250×250. Bone marrow smear. MGG-stained
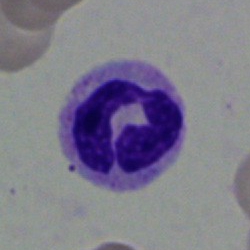
The cell type is segmented neutrophil.